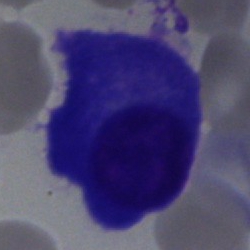

Cell = plasma cell.